Bone marrow smear.
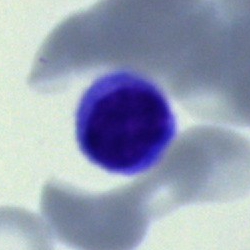An unidentifiable cell.